Bone marrow smear.
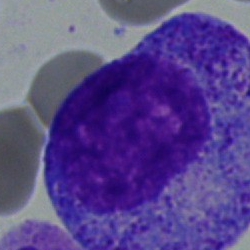Morphology — progranulocyte.